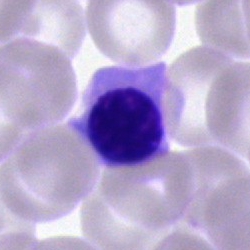
Q: Which cell type is shown here?
A: Erythroblast.